Bone marrow aspirate smear — 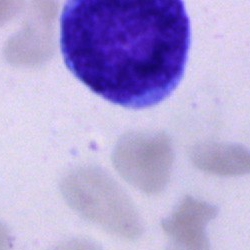

Classification = unidentifiable cell.